Bone marrow smear:
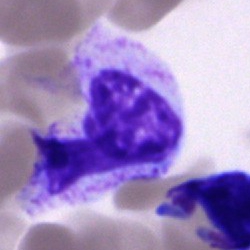
A polymorphonuclear neutrophil.